Bone marrow smear; Pappenheim-stained — 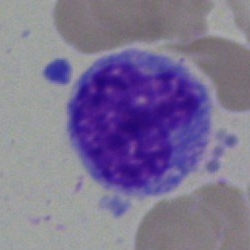

Q: Which cell type is shown here?
A: Monocyte.